Bone marrow aspirate smear: 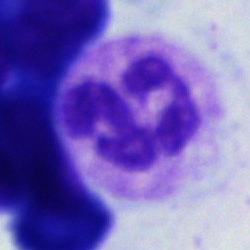

Specimen: bone marrow smear.
Classification: neutrophil (segmented).
Lineage: myeloid.